Brightfield, 40× oil-immersion objective. Bone marrow smear:
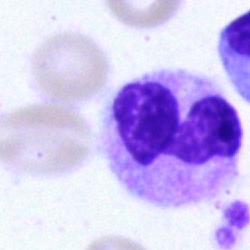Specimen: bone marrow aspirate smear.
Cell: segmented neutrophil.